Pappenheim-stained. Bone marrow aspirate smear
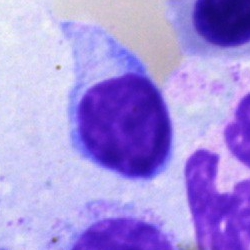 A lymphocyte.